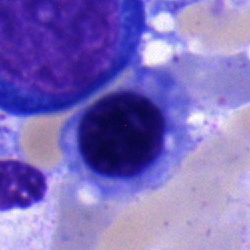Q: What type of cell is this?
A: It is a normoblast.